Bone marrow aspirate smear: 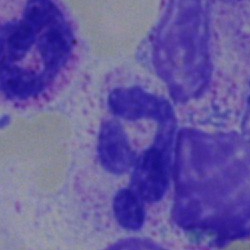Q: What is the morphological classification of this cell?
A: This is a segmented neutrophil.